Image size 360×363; peripheral blood film — 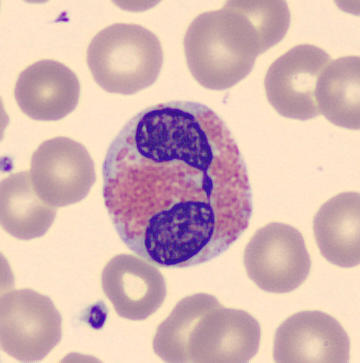Classification = eosinophil.